Cropped around one cell. 100× oil immersion. Peripheral blood smear
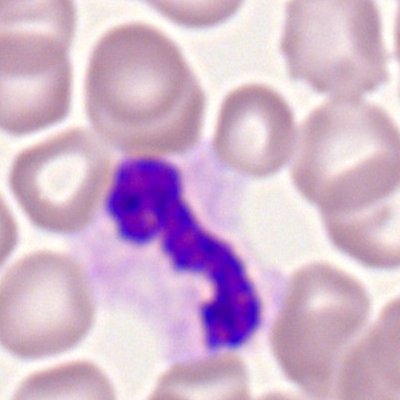

The cell shown is a segmented neutrophil.